Bone marrow aspirate smear — 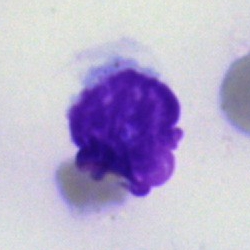 Q: What is shown here?
A: An artifact.